Bone marrow smear: 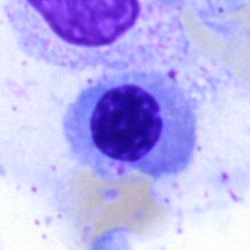
Cell = erythroblast.